Bone marrow smear
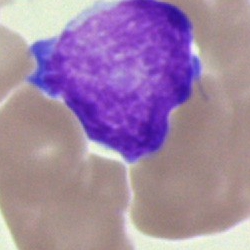
Impression — lymphocyte.